Bone marrow smear — 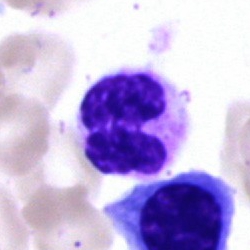

Q: Which cell type is shown here?
A: This is a polymorphonuclear neutrophil.